Bone marrow aspirate smear — 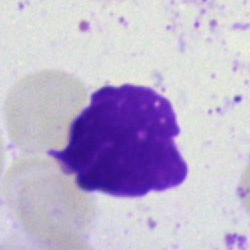

Morphology — artifact.